Bone marrow aspirate smear — 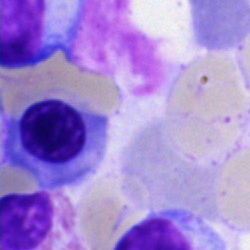 Q: What is shown here?
A: This is a nucleated red blood cell.